Bone marrow smear
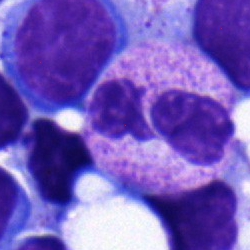

The cell shown is a segmented neutrophil.